Bone marrow smear · MGG-stained.
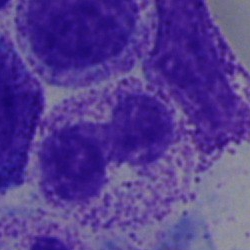
Specimen: bone marrow smear.
Cell type: stab cell.
Lineage: myeloid.